Bone marrow aspirate smear; 250×250 px
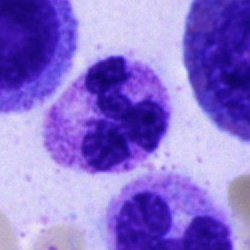 Impression — polymorphonuclear neutrophil.